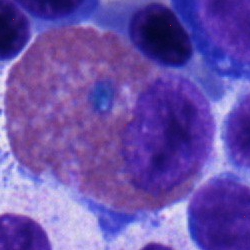

Bone marrow smear showing an eosinophilic granulocyte.